Bone marrow aspirate smear — 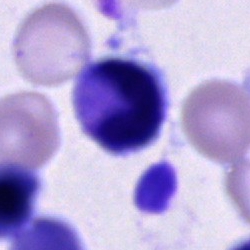 Classification = unidentifiable cell.